MGG-stained · bone marrow smear:
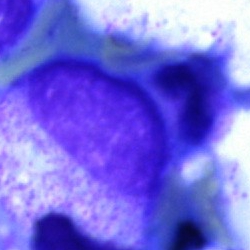
Myelocyte.